Peripheral blood film — 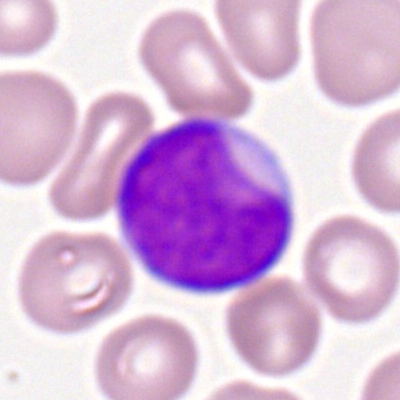
The cell shown is a myeloblast.